250×250 · bone marrow aspirate smear · field centered on one cell:
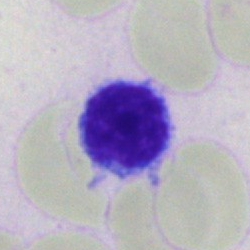Specimen: bone marrow aspirate smear.
Cell: lymphocyte.